Bone marrow smear — 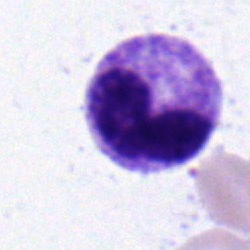Cell type = neutrophil (band).